Bone marrow smear; 250 by 250 pixels.
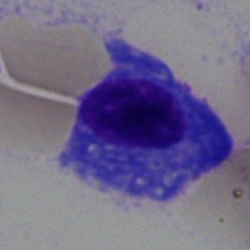 The cell shown is a plasmacyte.